Bone marrow aspirate smear · May-Grünwald-Giemsa stain — 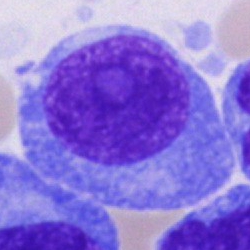 This is a plasmacyte.